Bone marrow aspirate smear
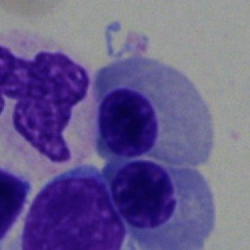

Nucleated red blood cell.